Image size 250×250 · bone marrow smear:
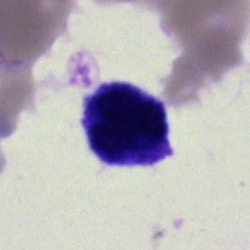

Cell — artefact.